Bone marrow aspirate smear: 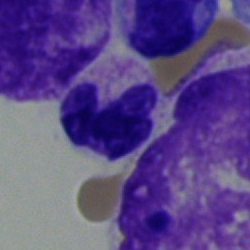
Q: What is the morphological classification of this cell?
A: Polymorphonuclear neutrophil.